40× oil immersion. Cropped around one cell. Bone marrow smear
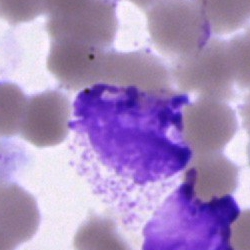An artifact.